Cell of interest centered in the field. Bone marrow smear.
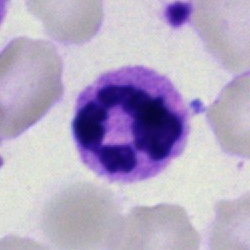
Morphology → neutrophil (segmented).